Peripheral blood film · single-cell crop:
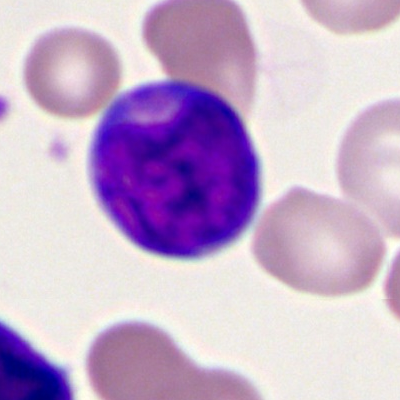Myeloid blast.